Bone marrow aspirate smear · single-cell crop — 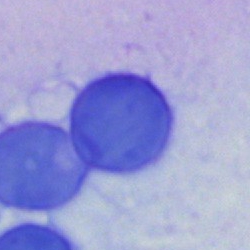

Impression → unidentifiable cell.